Bone marrow aspirate smear — 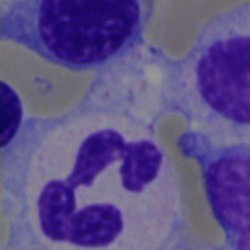

{"cell_type": "neutrophil (segmented)"}